Bone marrow aspirate smear; field centered on one cell.
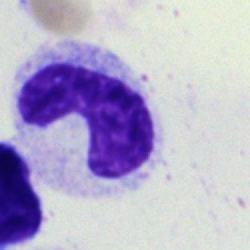

Classification — stab cell.